Bone marrow aspirate smear. Single-cell crop.
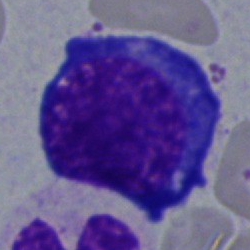 Specimen: bone marrow aspirate smear.
Classification: proerythroblast.
Lineage: erythroid.